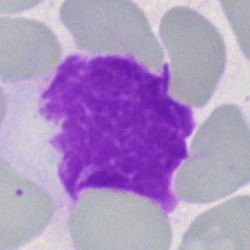
Showing an artefact.